Bone marrow smear: 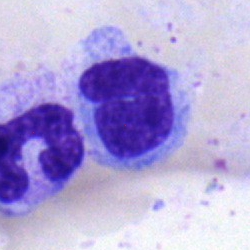
Cell type: monocyte.